Bone marrow aspirate smear
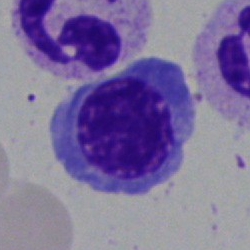 Cell: nucleated red blood cell.